Bone marrow smear · 40× objective, oil immersion — 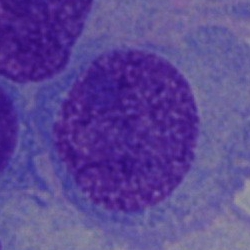Specimen: bone marrow smear.
Classification: plasmacyte.
Lineage: lymphoid.